Bone marrow smear.
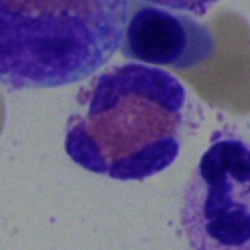

The cell shown is an eosinophilic granulocyte.